40× oil immersion; bone marrow smear; single-cell crop
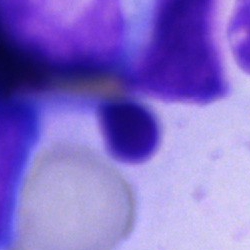
Morphology — unidentifiable cell.